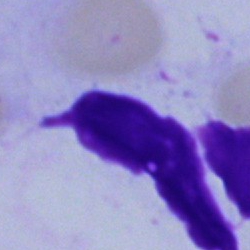
Impression → artifact.